Cropped around one cell. Bone marrow aspirate smear. Brightfield, 40× oil-immersion objective:
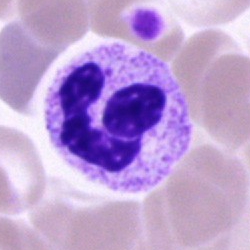 Showing a polymorphonuclear neutrophil.